Bone marrow smear: 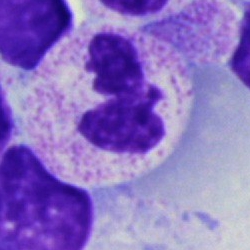
Impression → segmented neutrophil.